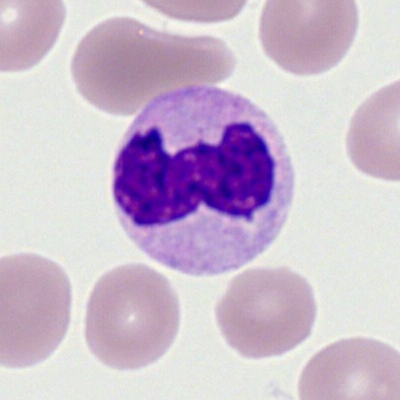

Specimen: peripheral blood film.
Cell: neutrophil (segmented).
Lineage: myeloid.